Romanowsky-type stain · peripheral blood film · 400×400 px: 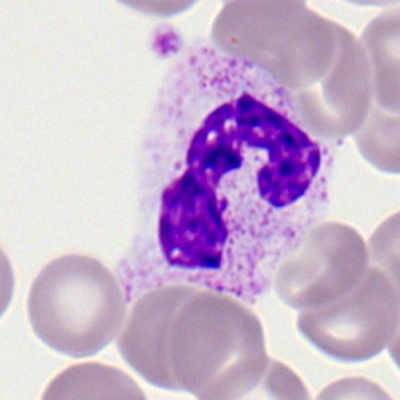

Cell: segmented neutrophil.